Bone marrow smear:
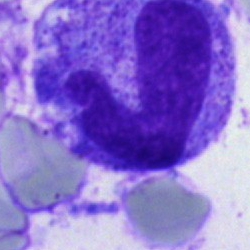 Q: Which cell type is shown here?
A: It is a stab cell.